Bone marrow aspirate smear. Field centered on one cell: 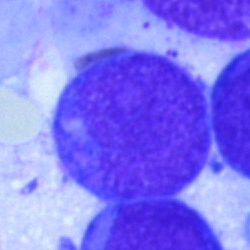
A blast cell.